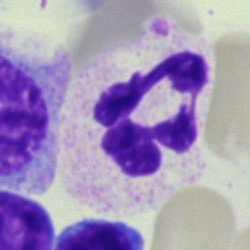

Morphology consistent with a polymorphonuclear neutrophil.